MGG-stained. Brightfield, 40× oil-immersion objective. Bone marrow smear.
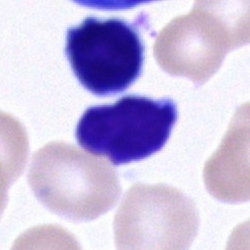 This is a lymphocyte.